Bone marrow smear; brightfield, 40× oil-immersion objective — 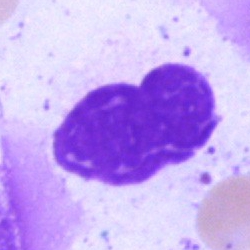

Specimen: bone marrow aspirate smear.
Cell type: artefact.